Bone marrow smear: 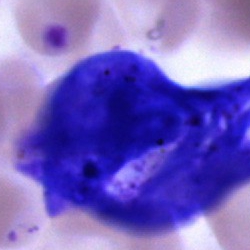

Specimen: bone marrow aspirate smear.
Morphological class: artifact.